Pappenheim-stained · bone marrow aspirate smear
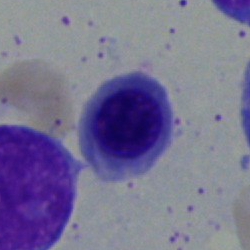 Classification — nucleated red cell.